Brightfield microscopy, 40× oil immersion. Bone marrow aspirate smear
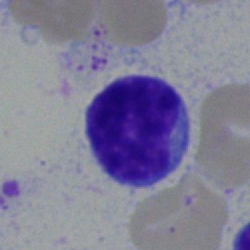 Specimen: bone marrow smear.
Classification: lymphocyte.
Lineage: lymphoid.